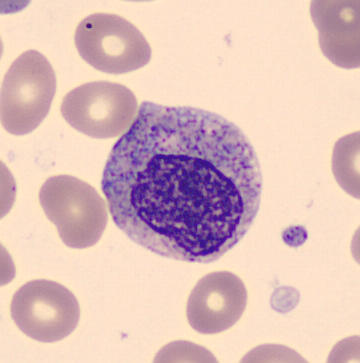
A myelocyte on a peripheral blood smear.